Bone marrow aspirate smear.
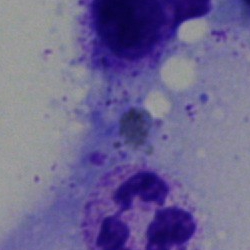
The cell shown is an artifact.